250 by 250 pixels · bone marrow smear · May-Grünwald-Giemsa/Pappenheim stain.
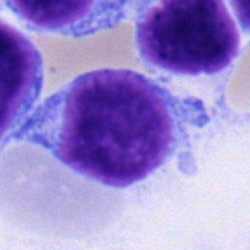 The cell is lymphocyte.